Peripheral blood smear:
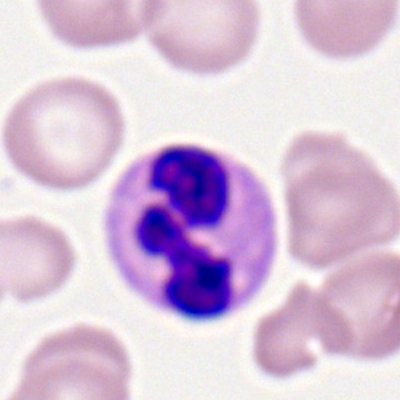
Cell type = neutrophil (segmented).